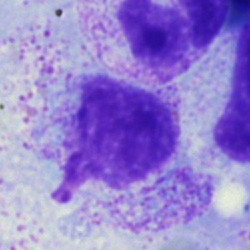Specimen: bone marrow aspirate smear.
Cell: artefact.